Bone marrow aspirate smear.
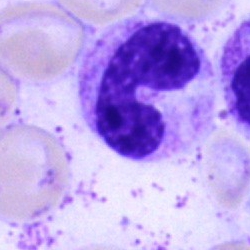 The cell shown is a band neutrophil.